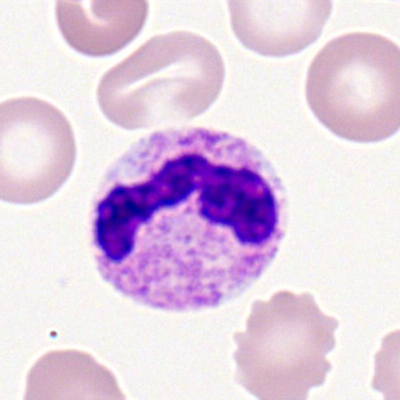Showing a segmented neutrophil.